250×250 px; cell of interest centered in the field; bone marrow aspirate smear:
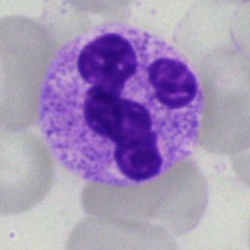

A polymorphonuclear neutrophil.